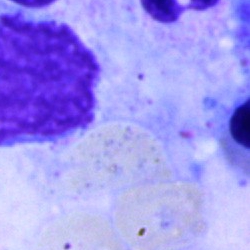
Morphology — artifact.